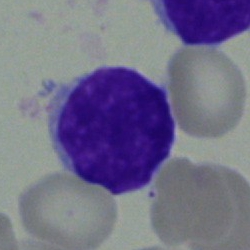Specimen: bone marrow aspirate smear.
Classification: lymphocyte.